Bone marrow smear; image size 250×250 — 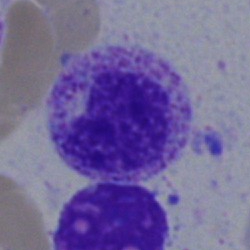
Cell = myelocyte.